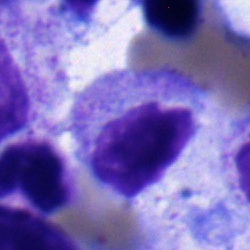Q: Which cell type is shown here?
A: It is a myelocyte.